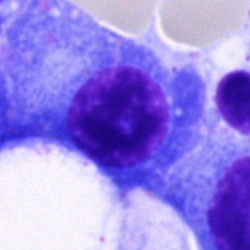The morphological class is plasmacyte.